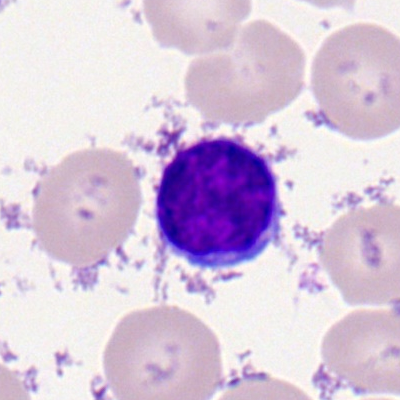 Morphology — typical lymphocyte.